Field centered on one cell. Brightfield, 40× oil-immersion objective. Bone marrow aspirate smear.
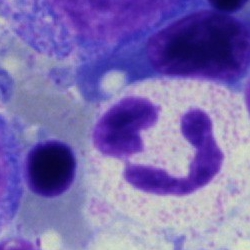
Q: What is the morphological classification of this cell?
A: A segmented neutrophil.